Bone marrow smear
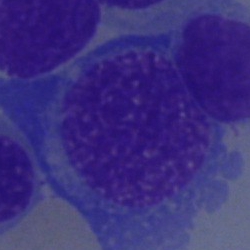Morphological class — nucleated red cell.